Bone marrow aspirate smear — 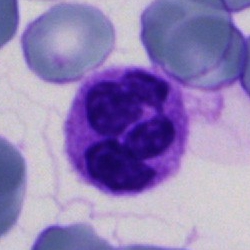 Specimen: bone marrow smear.
Morphological class: segmented neutrophil.
Lineage: myeloid.